Bone marrow aspirate smear
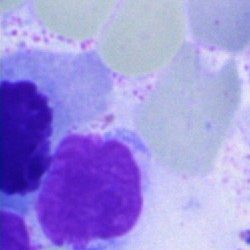
Cell type — artifact.